Peripheral blood film; Romanowsky-type stain.
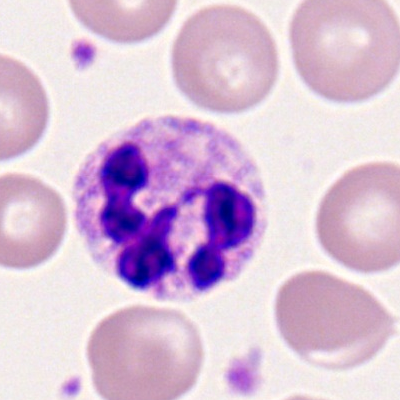
Q: What is the morphological classification of this cell?
A: This is a neutrophil (segmented).